Field centered on one cell; bone marrow aspirate smear:
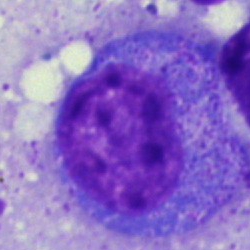Cell type — progranulocyte.